Bone marrow aspirate smear. 250 by 250 pixels.
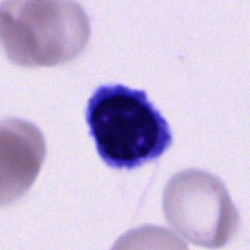Morphological class: unidentifiable cell.